Bone marrow smear.
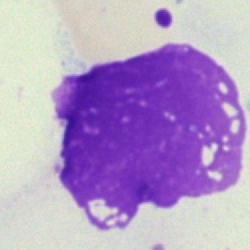This is an artifact.